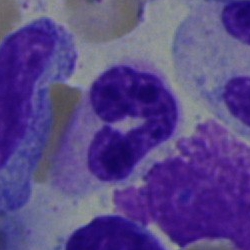 The cell shown is a band-form neutrophil.